Bone marrow aspirate smear — 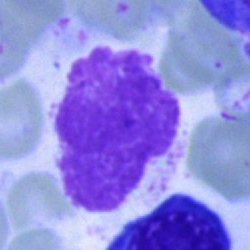
The morphological class is artefact.